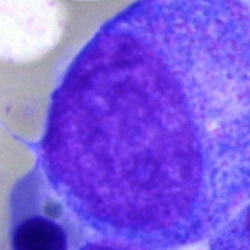Q: What is shown here?
A: It is a progranulocyte.